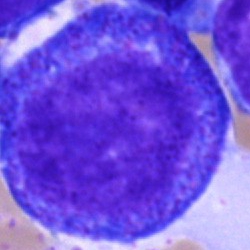 Cell = progranulocyte.